Bone marrow aspirate smear; 250 by 250 pixels
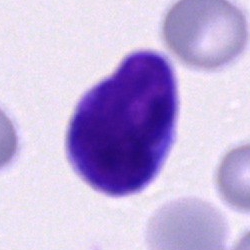

Impression — blast.